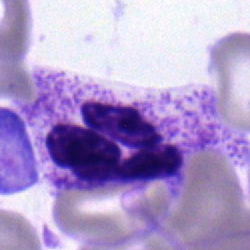
Q: Identify the cell.
A: Polymorphonuclear neutrophil.